Bone marrow aspirate smear · image size 250×250.
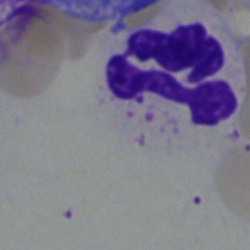
This is a polymorphonuclear neutrophil.